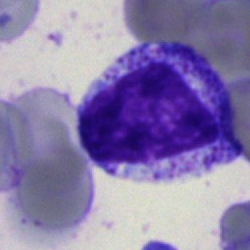Cell type: myelocyte.